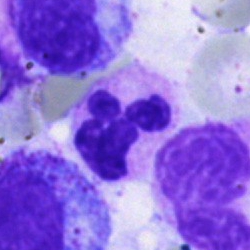 Impression → neutrophil (segmented).